Bone marrow aspirate smear; 250×250; May-Grünwald-Giemsa stain
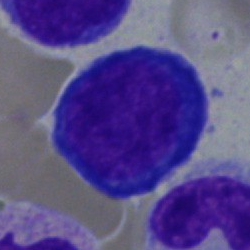 Pronormoblast.